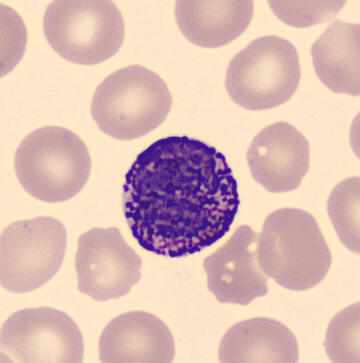

The cell shown is a basophilic granulocyte.
Peripheral blood film.